Bone marrow aspirate smear
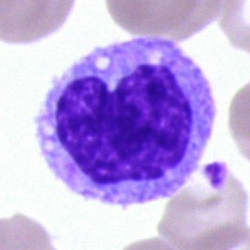

Impression → monocyte.